Bone marrow aspirate smear
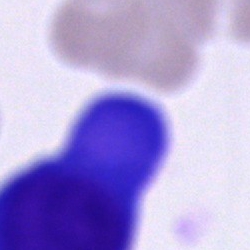

Morphology consistent with a plasmacyte.